250 by 250 pixels; bone marrow smear: 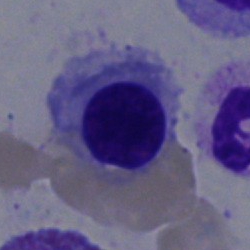

Classification: nucleated red blood cell.